Bone marrow smear; 250×250:
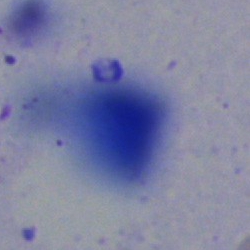

Classification — artefact.